Bone marrow aspirate smear — 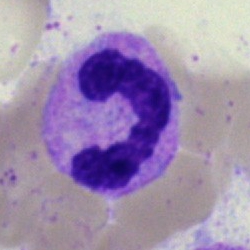Q: What is shown here?
A: A neutrophil (segmented).